Bone marrow aspirate smear; brightfield, 40× oil-immersion objective; 250×250 — 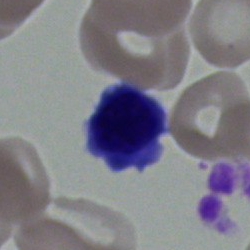Showing a lymphocyte.